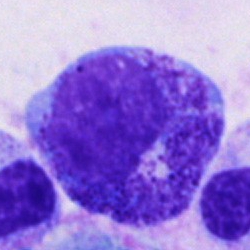Specimen: bone marrow smear.
Cell type: progranulocyte.
Lineage: myeloid.